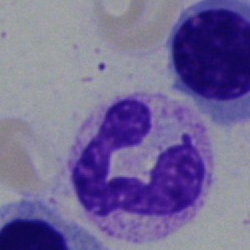
Impression — neutrophil (segmented).